Peripheral blood film
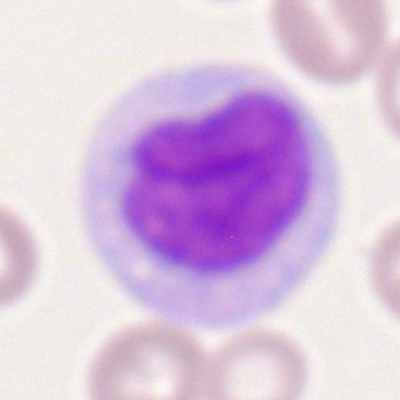
Specimen: peripheral blood film.
Morphological class: monocyte.
Lineage: myeloid.